Bone marrow smear
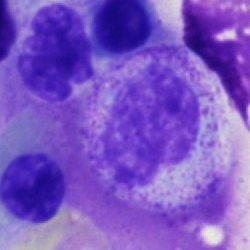

Impression — metamyelocyte.